Bone marrow smear:
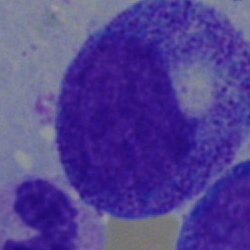
Showing a promyelocyte.